400 by 400 pixels. Peripheral blood film — 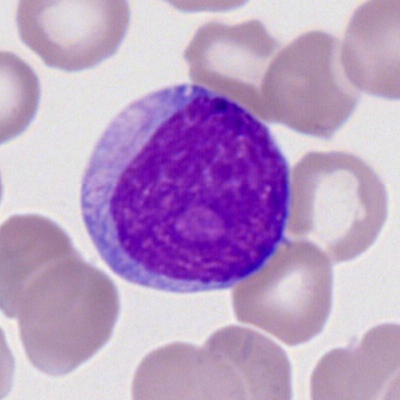
Specimen: peripheral blood film.
Cell: myeloblast.